MGG-stained · bone marrow smear
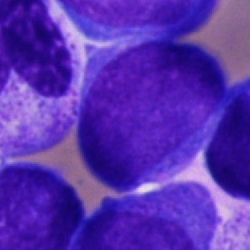

Morphology consistent with a blast cell.